Brightfield microscopy, 40× oil immersion · May-Grünwald-Giemsa/Pappenheim stain · bone marrow smear.
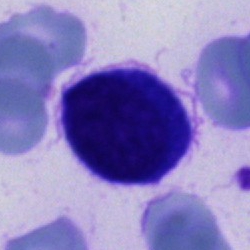Morphological class = unidentifiable cell.